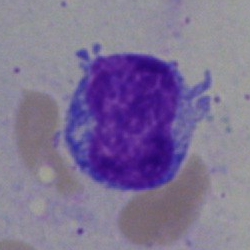
This is a blast.